Bone marrow aspirate smear:
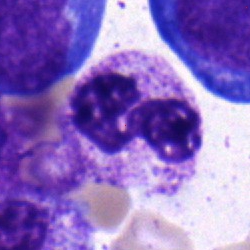

Q: What type of cell is this?
A: This is a polymorphonuclear neutrophil.